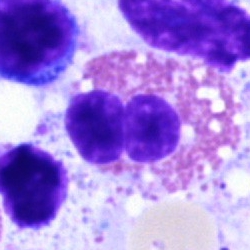

Morphological class = eosinophil.